Bone marrow smear
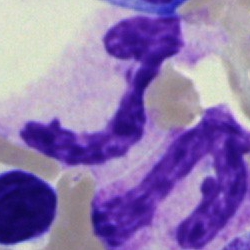 Q: Which cell type is shown here?
A: This is a segmented neutrophil.